Bone marrow aspirate smear: 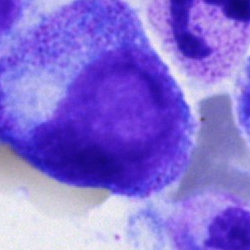
Morphological class: progranulocyte.